Bone marrow aspirate smear. Brightfield, 40× oil-immersion objective. May-Grünwald-Giemsa stain
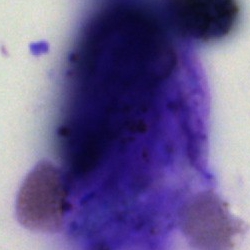 Classification — artifact.